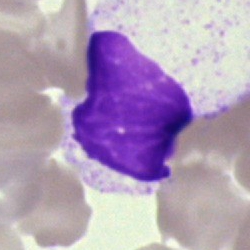Specimen: bone marrow smear.
Cell type: unidentifiable cell.